Bone marrow smear: 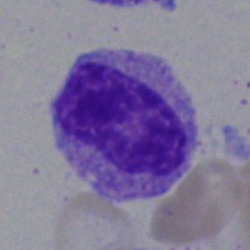 Morphology consistent with a metamyelocyte.